Bone marrow smear: 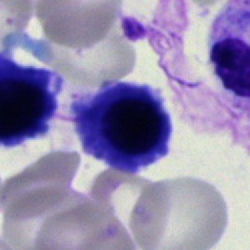
Nucleated red blood cell.